Bone marrow smear. Cell of interest centered in the field:
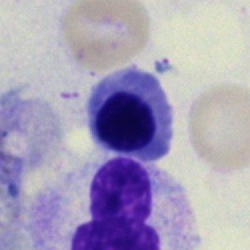Normoblast.